Image size 250×250; bone marrow smear.
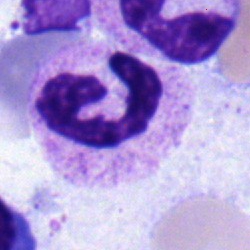

Q: What is the morphological classification of this cell?
A: This is a segmented neutrophil.